250 by 250 pixels · bone marrow aspirate smear — 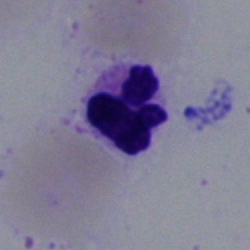Q: What cell is this?
A: This is a neutrophil (segmented).